Peripheral blood smear — 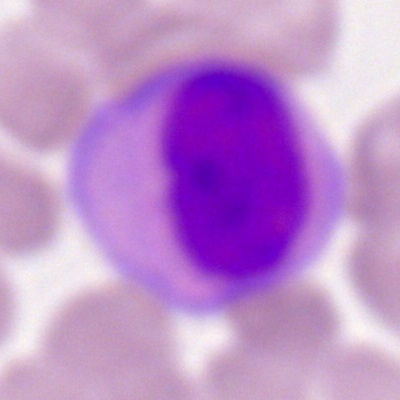
The morphological class is myeloid blast.